Bone marrow smear. 250×250 — 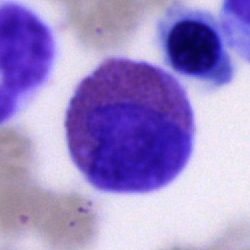

Cell type = eosinophilic granulocyte.